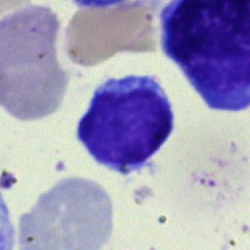Impression — lymphocyte.